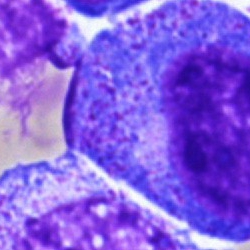Specimen: bone marrow smear.
Cell: progranulocyte.